Bone marrow smear:
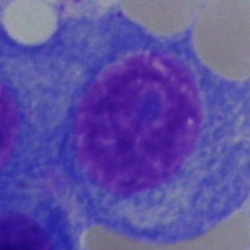Impression — plasmacyte.